Pappenheim-stained. Bone marrow aspirate smear.
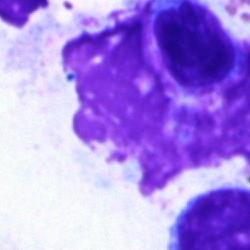

{"cell_type": "artefact"}